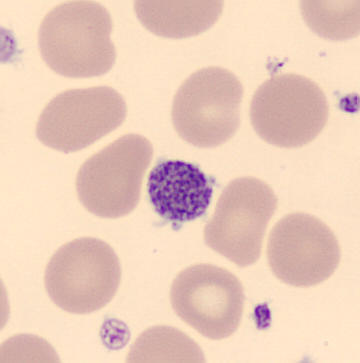
Showing a thrombocyte.